Bone marrow smear: 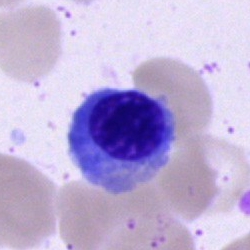 Cell: normoblast.